Bone marrow aspirate smear. 250×250. Pappenheim-stained.
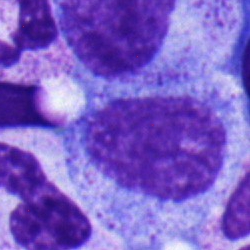
Q: Identify the cell.
A: This is a myelocyte.